Single-cell crop · bone marrow smear · brightfield microscopy, 40× oil immersion
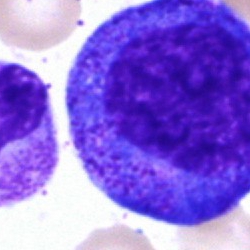
Classification = progranulocyte.